250 by 250 pixels. Bone marrow aspirate smear — 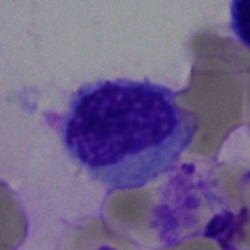
{"cell_type": "lymphocyte"}